Bone marrow aspirate smear:
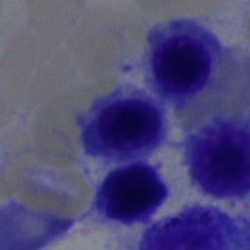 A normoblast.